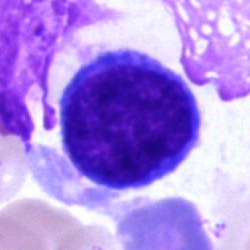 The cell type is blast.